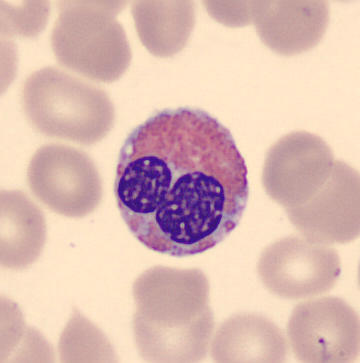Peripheral blood smear. Q: Which cell type is shown here?
A: It is an eosinophil.